Bone marrow aspirate smear
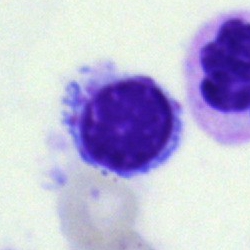

Cell type = lymphocyte.